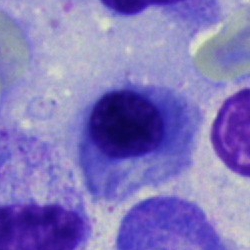

A nucleated red cell.